May-Grünwald-Giemsa stain · bone marrow smear:
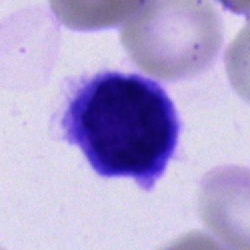
The cell shown is an artefact.